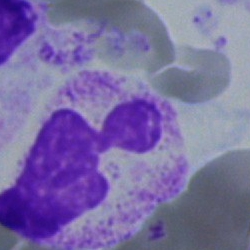

Morphology consistent with a polymorphonuclear neutrophil.